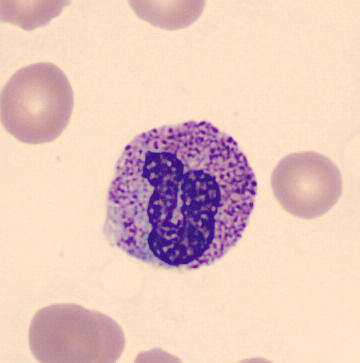
360 by 363 pixels · May-Grünwald-Giemsa-stained · peripheral blood film.

Q: Identify the cell.
A: A stab cell.